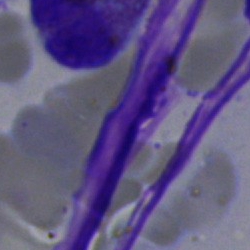
Impression — artifact.